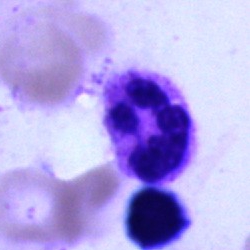The cell is segmented neutrophil.